Bone marrow aspirate smear · May-Grünwald-Giemsa/Pappenheim stain: 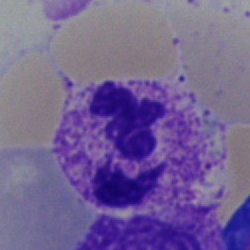Cell type: segmented neutrophil.